40× objective, oil immersion; bone marrow smear — 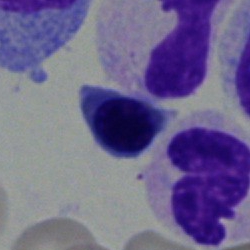
Impression — nucleated red cell.